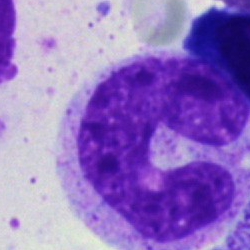 Classification: stab cell.